360×363 px; peripheral blood smear: 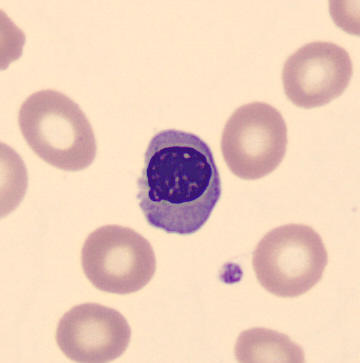This is a nucleated red blood cell.